Bone marrow smear. Single-cell crop
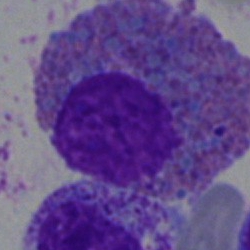Specimen: bone marrow aspirate smear.
Classification: eosinophilic granulocyte.